40× oil immersion. Cell of interest centered in the field. Bone marrow aspirate smear.
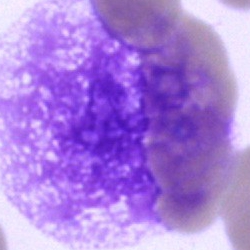 Cell type — artefact.